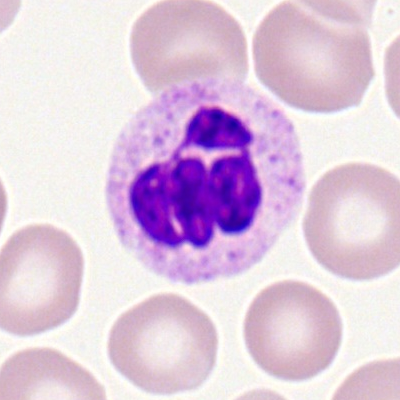Q: Identify the cell.
A: This is a neutrophil (segmented).